Bone marrow smear.
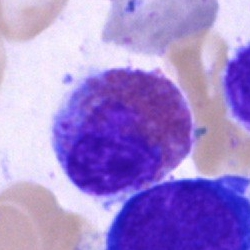 Specimen: bone marrow smear.
Cell: eosinophilic granulocyte.
Lineage: myeloid.